Bone marrow aspirate smear:
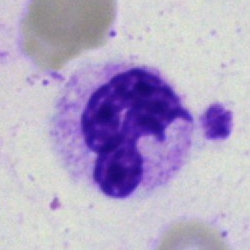 Specimen: bone marrow smear.
Classification: neutrophil (segmented).
Lineage: myeloid.